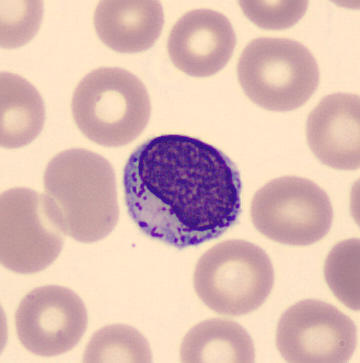

Q: What is shown here?
A: A lymphocyte.